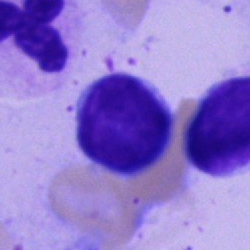
Specimen: bone marrow aspirate smear.
Classification: lymphocyte.